Image size 250×250 · bone marrow smear — 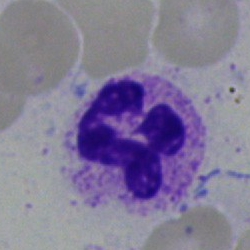 Cell: polymorphonuclear neutrophil.